250×250. Brightfield microscopy, 40× oil immersion. Bone marrow smear: 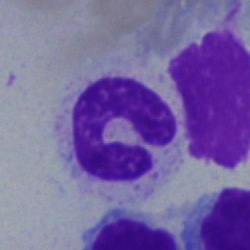
Morphology consistent with a band neutrophil.